Bone marrow smear: 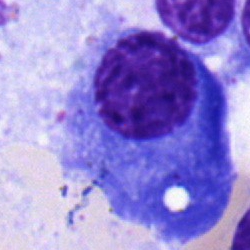

Plasma cell.